Bone marrow aspirate smear: 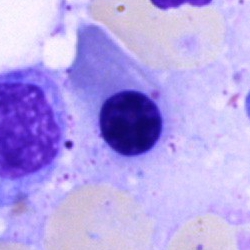 This is an erythroblast.